Bone marrow aspirate smear; 40× objective, oil immersion
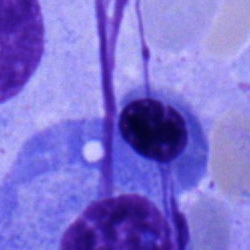 A nucleated red cell.